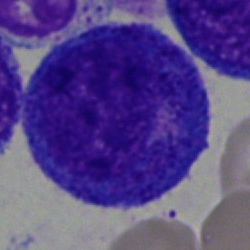

The cell type is progranulocyte.